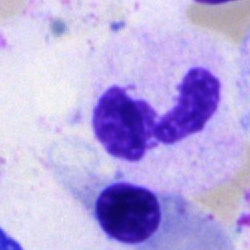
Cell type = neutrophil (segmented).